Bone marrow smear. 250 by 250 pixels: 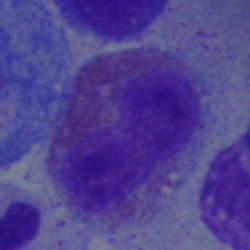 Q: What type of cell is this?
A: This is an eosinophil.